Peripheral blood film
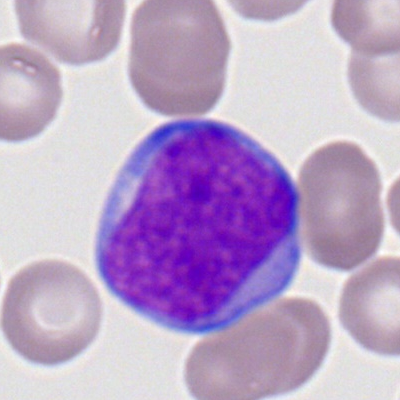

The cell type is myeloblast.